Bone marrow smear · MGG-stained.
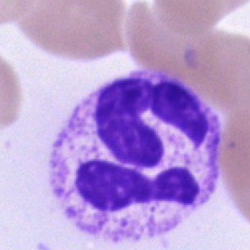Classification: segmented neutrophil.